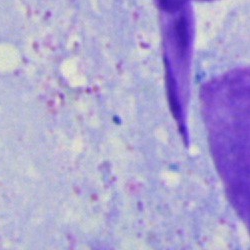

Single-cell crop from a bone marrow smear: artifact.